Bone marrow aspirate smear:
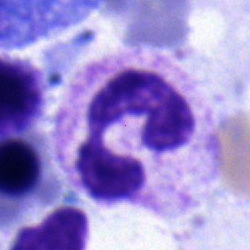
Neutrophil (segmented).